Pappenheim-stained · bone marrow smear
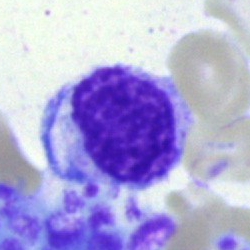
Showing a lymphocyte.